Bone marrow smear
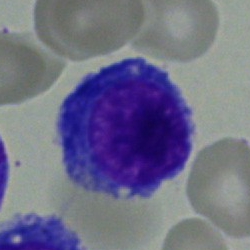
Q: What is the morphological classification of this cell?
A: A proerythroblast.